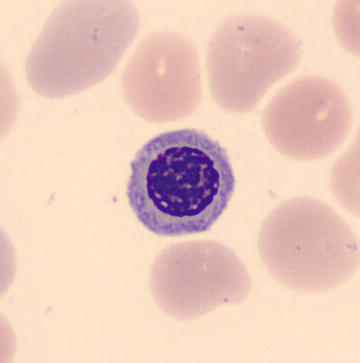 Cell type — nucleated red cell. Preparation: Single-cell crop · peripheral blood film.